Bone marrow aspirate smear
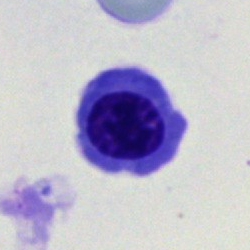Cell type — normoblast.